Bone marrow smear · May-Grünwald-Giemsa/Pappenheim stain
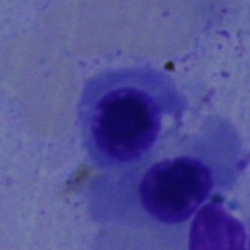 Cell at the center identified as an erythroblast.